Bone marrow aspirate smear
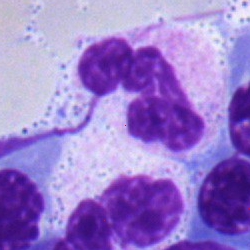
Specimen: bone marrow smear.
Cell type: neutrophil (segmented).